Bone marrow aspirate smear.
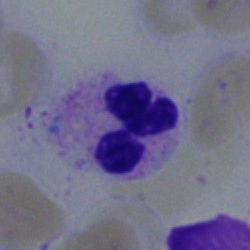

{"cell_type": "segmented neutrophil", "lineage": "myeloid"}